May-Grünwald-Giemsa/Pappenheim stain · bone marrow smear · single-cell crop
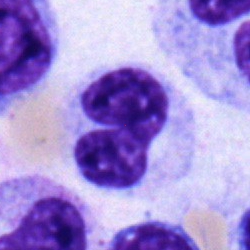
The cell shown is a band-form neutrophil.